Bone marrow aspirate smear.
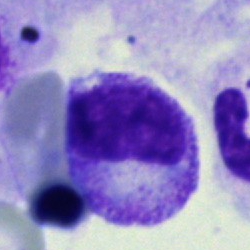

A metamyelocyte.